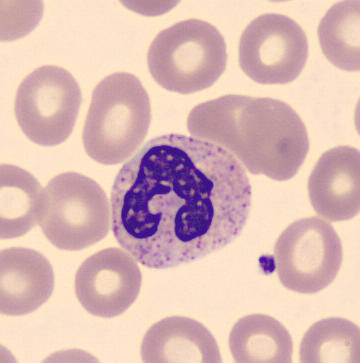Acquisition: Peripheral blood smear.

Morphological class: neutrophil (segmented).